Bone marrow smear; cropped around one cell:
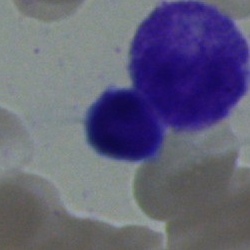

This is a lymphocyte.